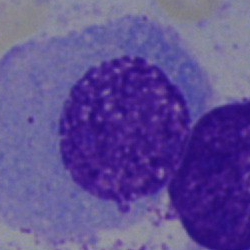 Impression — plasmacyte.